40× objective, oil immersion; bone marrow aspirate smear
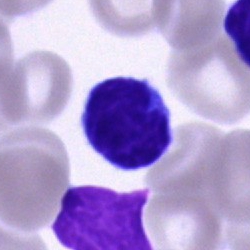 Impression — lymphocyte.